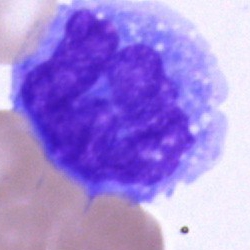 Classification — monocyte.